Bone marrow smear.
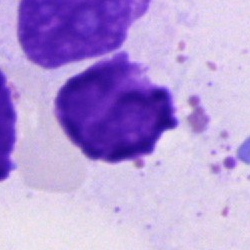

This is an artifact.